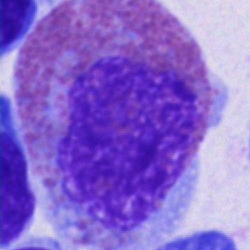 Specimen: bone marrow smear.
Classification: eosinophil.
Lineage: myeloid.